Bone marrow smear. Single-cell crop:
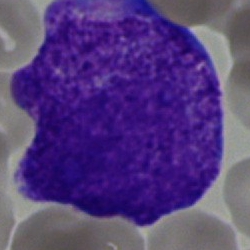

Q: What type of cell is this?
A: A blast.